40× objective, oil immersion · cropped around one cell · bone marrow smear: 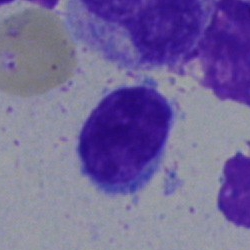Morphology → lymphocyte.